Peripheral blood film
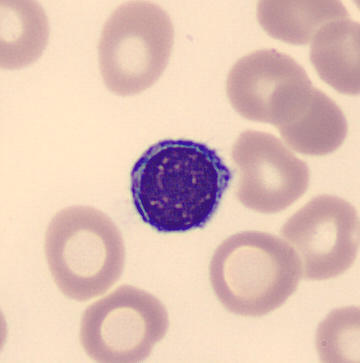 Classification — lymphocyte.